Bone marrow aspirate smear
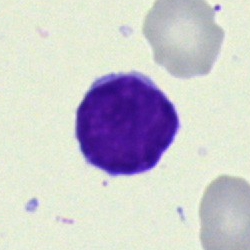Specimen: bone marrow smear.
Morphological class: lymphocyte.
Lineage: lymphoid.